Bone marrow aspirate smear · 40× oil immersion — 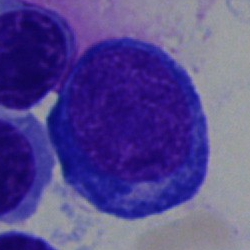
A pronormoblast.